Image size 250×250; bone marrow aspirate smear: 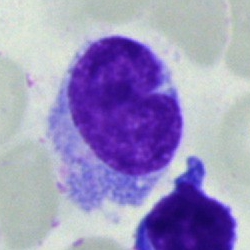Hairy cell.